Bone marrow aspirate smear:
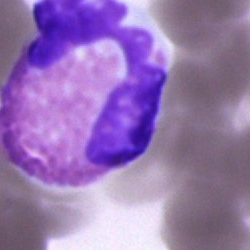
Cell at the center identified as an eosinophilic granulocyte.